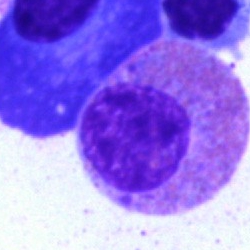 An eosinophil.